Bone marrow smear. Image size 250×250: 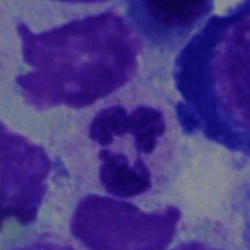 Classification — neutrophil (segmented).